Brightfield, 40× oil-immersion objective · bone marrow aspirate smear: 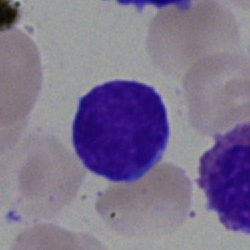A lymphocyte.